Bone marrow aspirate smear:
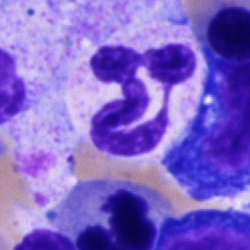
A polymorphonuclear neutrophil.